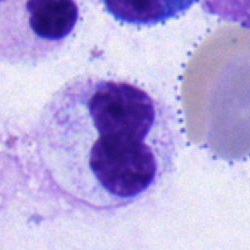 The cell shown is a segmented neutrophil.